Bone marrow aspirate smear.
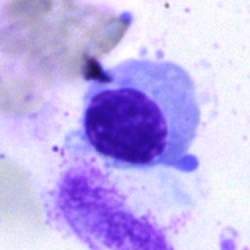 The cell type is normoblast.